Peripheral blood film:
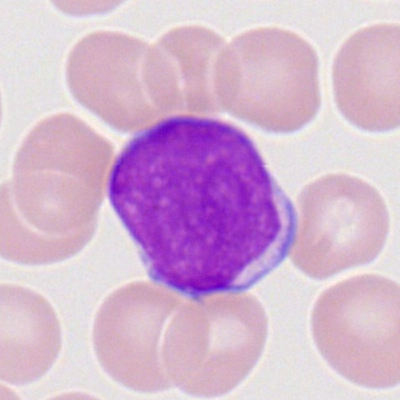The classification is myeloid blast.